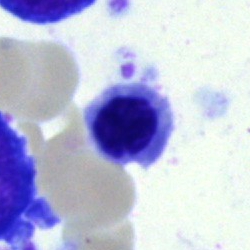
Morphology consistent with a nucleated red cell.